Bone marrow smear:
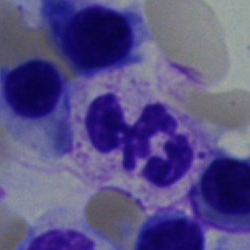
Q: What is shown here?
A: It is a polymorphonuclear neutrophil.